Bone marrow aspirate smear. Brightfield, 40× oil-immersion objective:
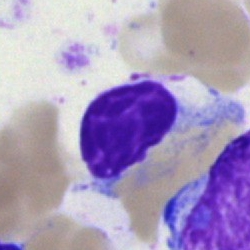
A lymphocyte.